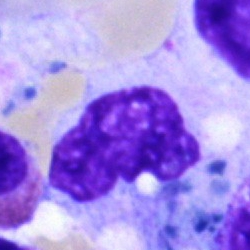The classification is artefact.